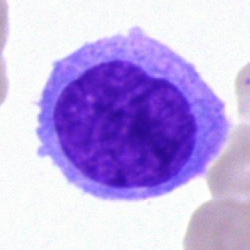 Specimen: bone marrow smear.
Cell type: blast cell.